Bone marrow aspirate smear — 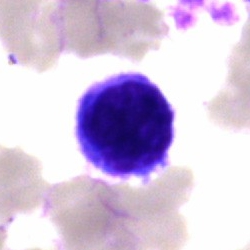The cell shown is a lymphocyte.